Bone marrow aspirate smear · May-Grünwald-Giemsa/Pappenheim stain · 250×250: 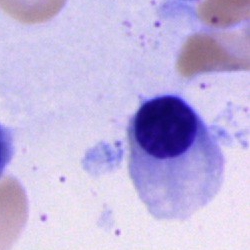 Impression → nucleated red blood cell.